Bone marrow smear:
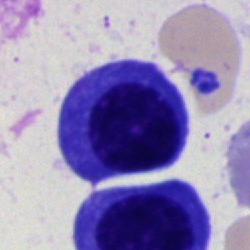

Specimen: bone marrow aspirate smear.
Cell: nucleated red blood cell.
Lineage: erythroid.